Peripheral blood smear: 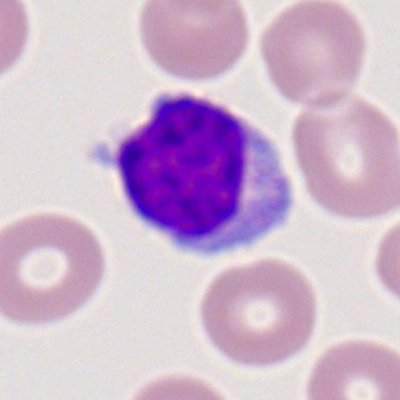Q: What type of cell is this?
A: It is a lymphocyte.